Bone marrow smear · 250×250 px — 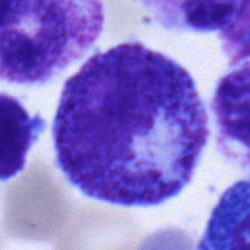
Specimen: bone marrow smear.
Morphological class: metamyelocyte.
Lineage: myeloid.